Bone marrow smear: 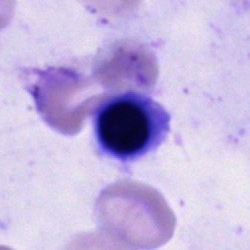
Cell type — unidentifiable cell.